Bone marrow smear.
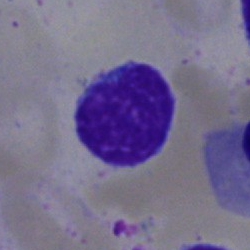 The morphological class is lymphocyte.